250 by 250 pixels · May-Grünwald-Giemsa/Pappenheim stain · bone marrow aspirate smear — 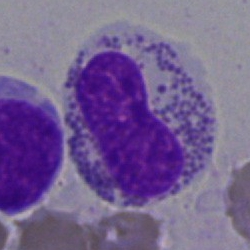

Cell = eosinophilic granulocyte.